MGG-stained; bone marrow aspirate smear; 40× objective, oil immersion: 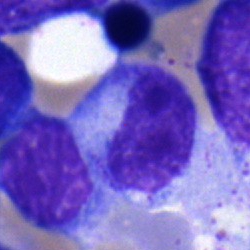Showing a metamyelocyte.